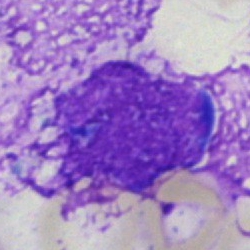

Artefact.